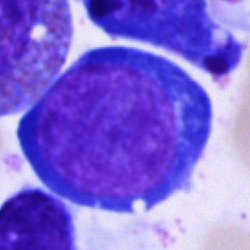 Showing a pronormoblast.